Bone marrow smear. 250×250 px:
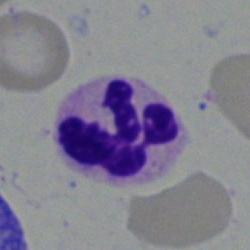

Classification: neutrophil (segmented).